Bone marrow aspirate smear. Single-cell crop.
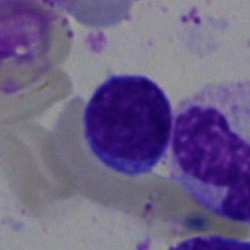Morphology → lymphocyte.